Bone marrow smear
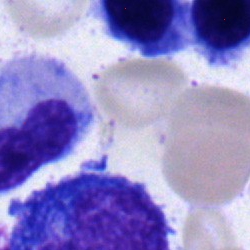 Cell at the center identified as a normoblast.